Bone marrow smear.
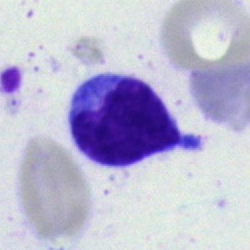
Specimen: bone marrow smear.
Cell type: lymphocyte.